Bone marrow aspirate smear: 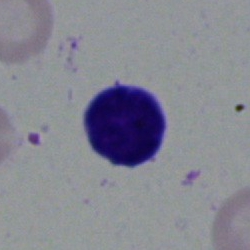

A lymphocyte.